Bone marrow smear; cell of interest centered in the field:
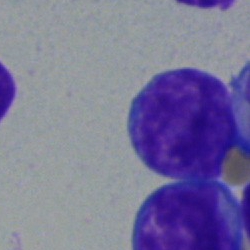 Showing a lymphocyte.